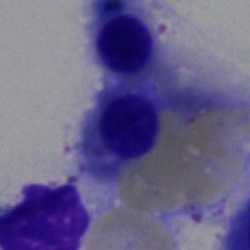
Nucleated red cell.